May-Grünwald-Giemsa/Pappenheim stain; bone marrow aspirate smear
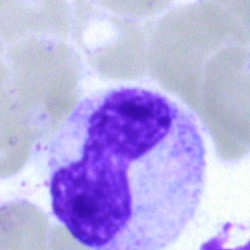
Band-form neutrophil.